Bone marrow smear; 250 by 250 pixels; 40× oil immersion — 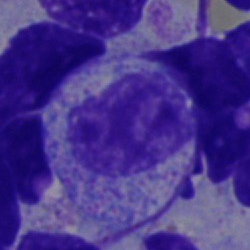{"cell_type": "metamyelocyte", "lineage": "myeloid"}